Bone marrow smear — 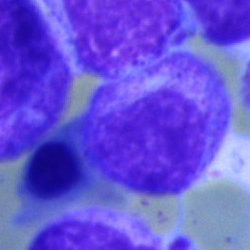 Cell: myelocyte.